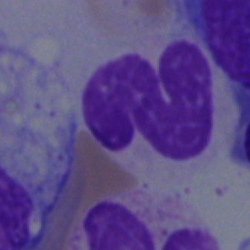{"cell_type": "artefact"}